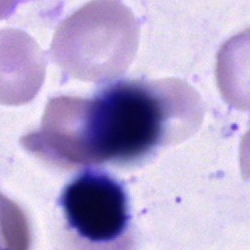Q: Which cell type is shown here?
A: An unidentifiable cell.